Bone marrow smear; Pappenheim-stained; 250×250: 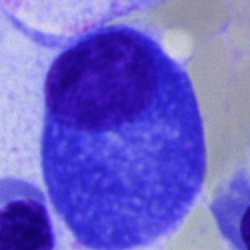
A plasmacyte.